Bone marrow aspirate smear — 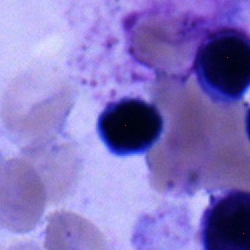 This is a lymphocyte.